Bone marrow aspirate smear: 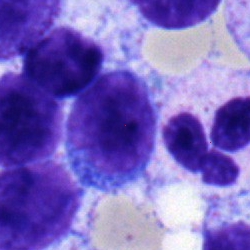
Showing a lymphocyte.